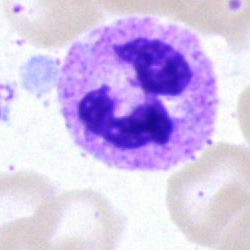 Q: What cell is this?
A: Segmented neutrophil.